Peripheral blood smear — 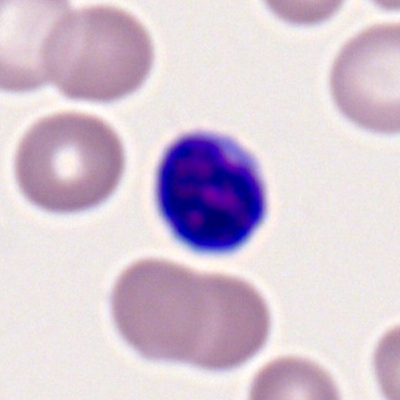
Cell type: typical lymphocyte.